Bone marrow smear — 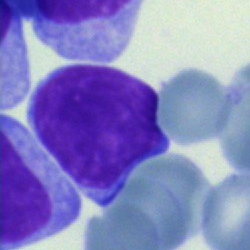Morphology consistent with a lymphocyte.